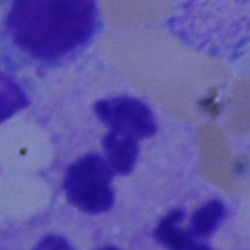 Segmented neutrophil.